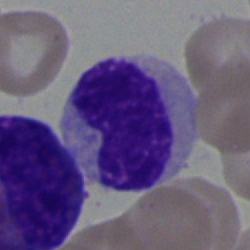
Bone marrow aspirate smear, cell at the center — metamyelocyte.